Field centered on one cell · 40× objective, oil immersion · bone marrow aspirate smear — 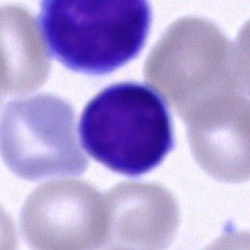 A lymphocyte.